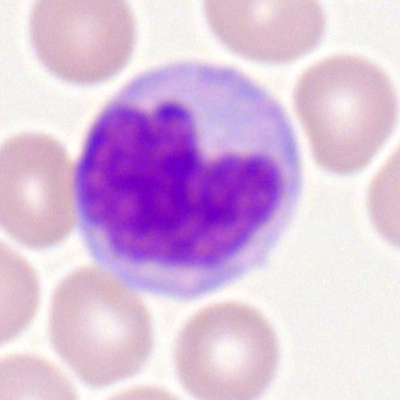 Specimen: peripheral blood film.
Cell: monocyte.